Bone marrow aspirate smear:
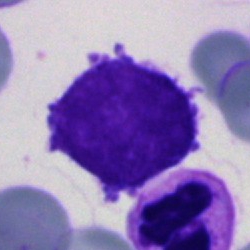
Showing a blast.